40× objective, oil immersion · bone marrow smear
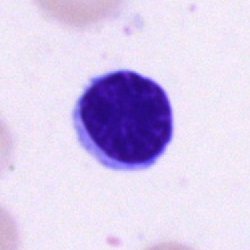 The classification is lymphocyte.